Bone marrow smear:
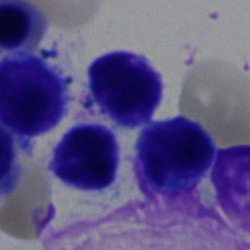

Cell type = lymphocyte.